Bone marrow smear; 250×250 — 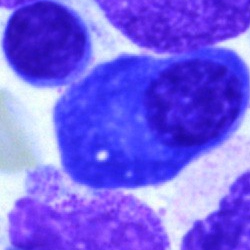

A plasma cell.